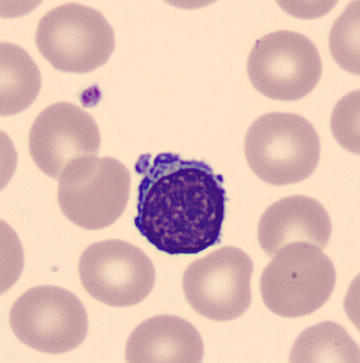 Image: Cell of interest centered in the field; peripheral blood film; automated cell imaging (CellaVision DM96). Cell type = lymphocyte.